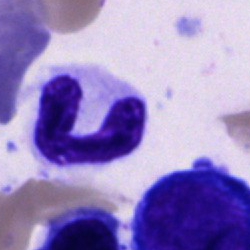

Single-cell crop from a bone marrow smear: stab cell.